Brightfield microscopy, 40× oil immersion · 250×250 px · bone marrow aspirate smear:
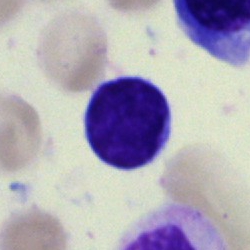

Showing a lymphocyte.